Bone marrow aspirate smear: 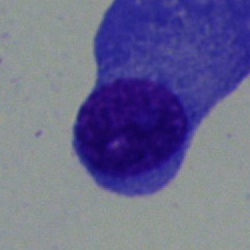

Morphology consistent with a plasmacyte.